Bone marrow aspirate smear
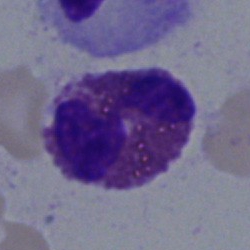

Cell at the center identified as an eosinophil.